Brightfield, 40× oil-immersion objective; bone marrow aspirate smear
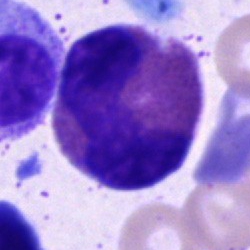

Q: What is shown here?
A: Eosinophilic granulocyte.